Single-cell crop. 250 by 250 pixels. Bone marrow smear:
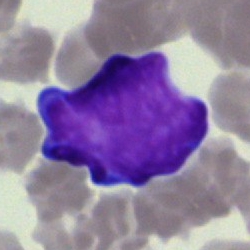
Q: Which cell type is shown here?
A: Unidentifiable cell.